Bone marrow smear.
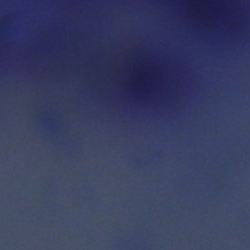
Morphology — artefact.